Peripheral blood smear — 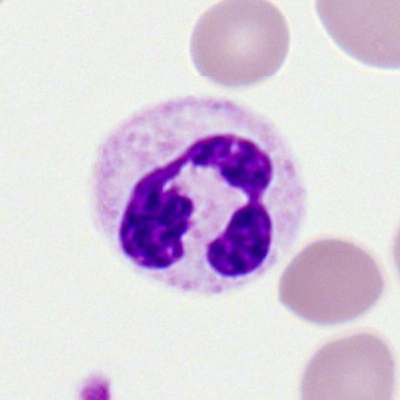

Showing a polymorphonuclear neutrophil.